Bone marrow aspirate smear; single-cell crop: 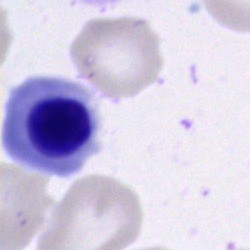

Cell type = erythroblast.